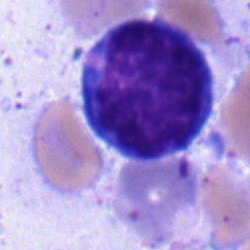

{"cell_type": "blast"}